250×250 px · Pappenheim-stained · bone marrow smear:
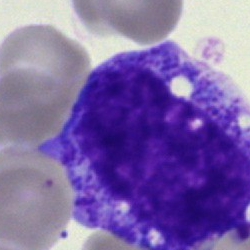 Cell: progranulocyte.